Bone marrow smear: 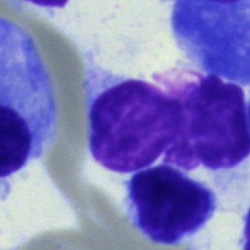 Impression — lymphocyte.